Cropped around one cell; bone marrow aspirate smear.
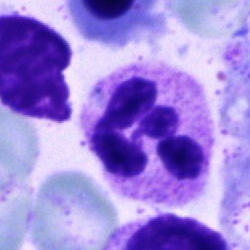
The cell shown is a neutrophil (segmented).